Brightfield, 40× oil-immersion objective · bone marrow aspirate smear — 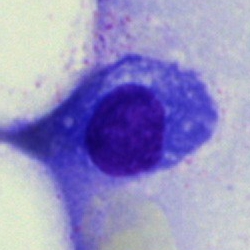 Cell type: plasma cell.